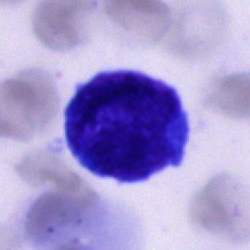
Impression → unidentifiable cell.